May-Grünwald-Giemsa/Pappenheim stain · bone marrow smear.
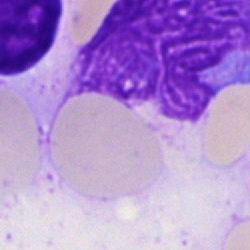

{"cell_type": "artifact"}